Bone marrow aspirate smear; 250×250 px — 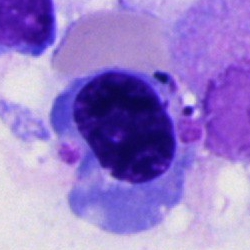

A nucleated red blood cell.